Bone marrow smear · cropped around one cell:
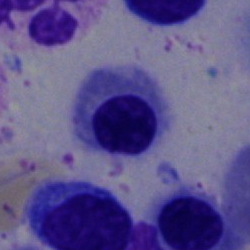
The cell is nucleated red cell.